Bone marrow aspirate smear.
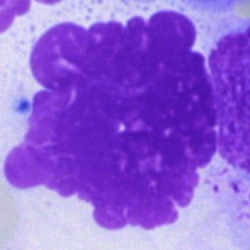 Q: What is shown here?
A: An artifact.